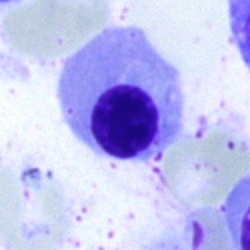

A normoblast.